Bone marrow smear — 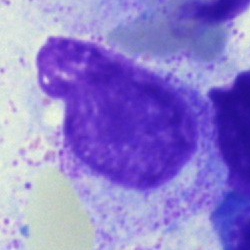 The cell shown is a myelocyte.